250 by 250 pixels; bone marrow smear; field centered on one cell — 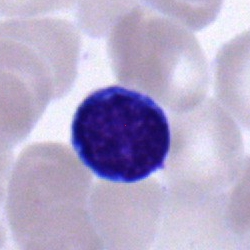This is a lymphocyte.